40× oil immersion; bone marrow aspirate smear; 250×250.
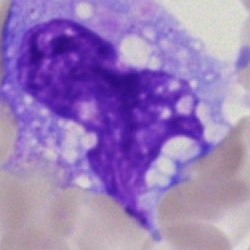

Specimen: bone marrow aspirate smear.
Classification: monocyte.